Bone marrow aspirate smear; 40× objective, oil immersion.
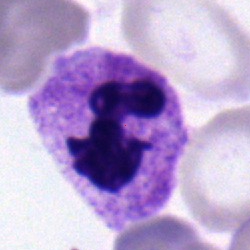

This is a segmented neutrophil.